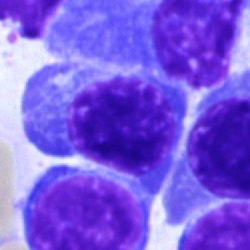

Cell type: nucleated red blood cell.